Bone marrow aspirate smear.
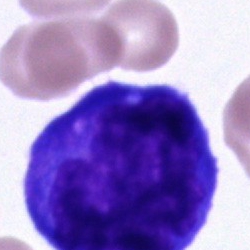{"cell_type": "unidentifiable cell"}